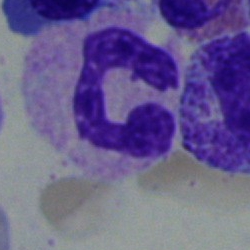

Cell at the center identified as a segmented neutrophil.